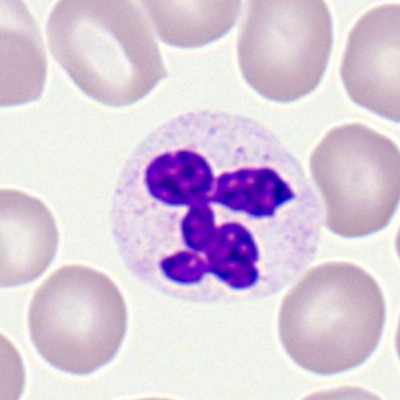Neutrophil (segmented).